250×250 px. Bone marrow aspirate smear. Single-cell crop:
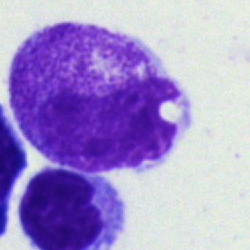
Q: Which cell type is shown here?
A: It is a metamyelocyte.